Field centered on one cell; bone marrow aspirate smear; 250×250 px:
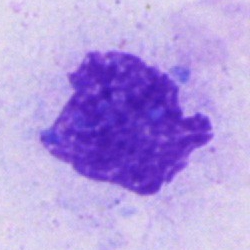This is an artefact.